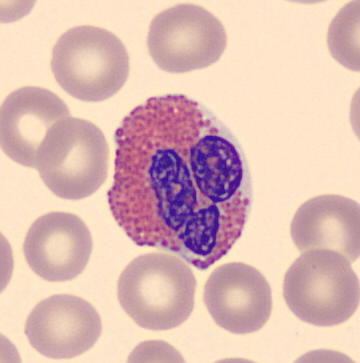Q: What type of cell is this?
A: This is an eosinophilic granulocyte.